Bone marrow aspirate smear · 250 by 250 pixels: 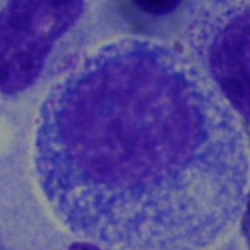A promyelocyte.